Bone marrow smear · 250 by 250 pixels · field centered on one cell — 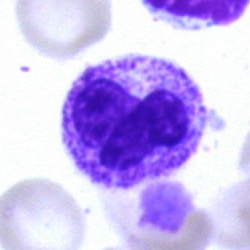
This is a band-form neutrophil.